Bone marrow smear
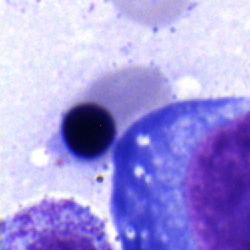 Cell type = erythroblast.